Cell of interest centered in the field · bone marrow aspirate smear — 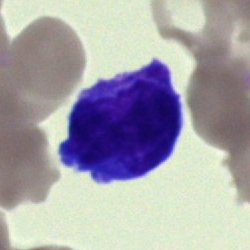 The cell shown is a blast.